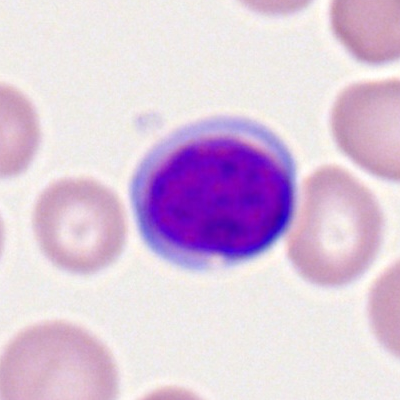A lymphocyte.